Bone marrow aspirate smear: 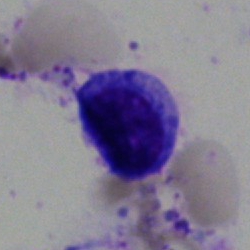 Showing a lymphocyte.